May-Grünwald-Giemsa/Pappenheim stain · bone marrow aspirate smear.
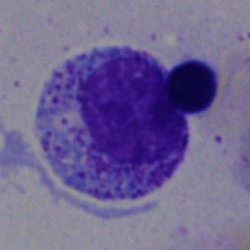Cell type = progranulocyte.